Bone marrow smear · 40× objective, oil immersion · image size 250×250:
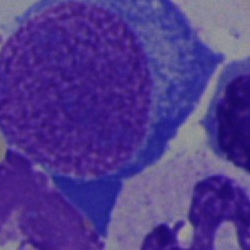Impression → proerythroblast.